40× oil immersion; bone marrow smear
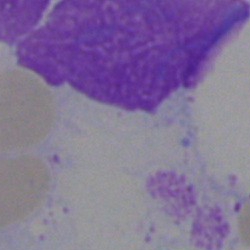

Q: What is shown here?
A: This is an artifact.